Bone marrow smear · 40× objective, oil immersion · 250 by 250 pixels:
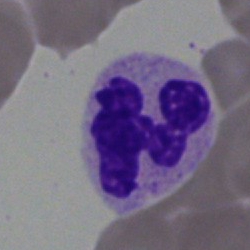 Morphological class = segmented neutrophil.